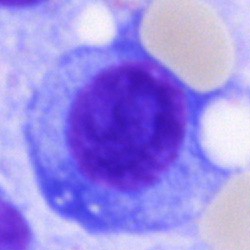
Q: What type of cell is this?
A: It is a plasma cell.